250 by 250 pixels. Bone marrow smear
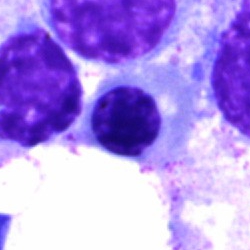 Showing a nucleated red cell.